Cropped around one cell · bone marrow aspirate smear: 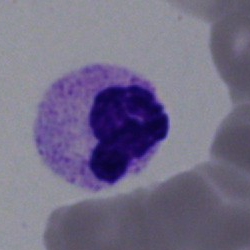This is a polymorphonuclear neutrophil.